Bone marrow aspirate smear — 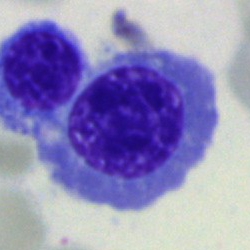

Showing a nucleated red cell.